Peripheral blood smear:
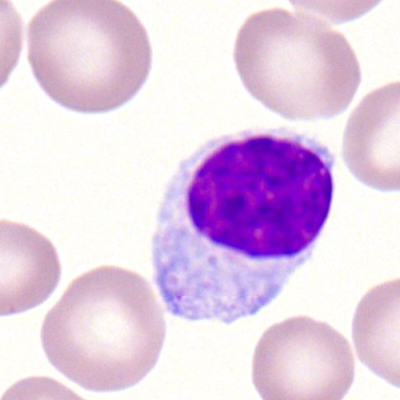 Specimen: peripheral blood film.
Cell: lymphocyte.
Lineage: lymphoid.